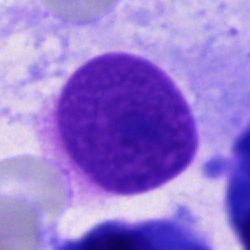The morphological class is other cell.